Bone marrow smear; May-Grünwald-Giemsa stain.
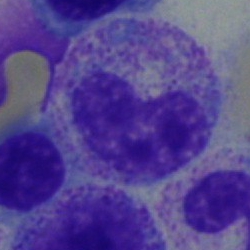
Specimen: bone marrow aspirate smear.
Cell: metamyelocyte.
Lineage: myeloid.